Image size 250×250; bone marrow smear: 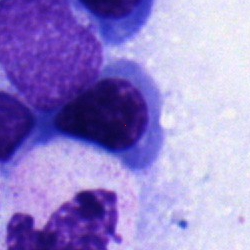{"cell_type": "normoblast", "lineage": "erythroid"}